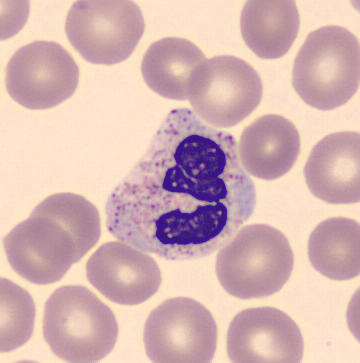
The cell shown is a segmented neutrophil.

Preparation: Peripheral blood smear.